250 by 250 pixels. Brightfield, 40× oil-immersion objective. Bone marrow smear — 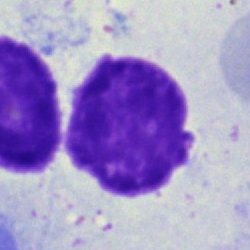Q: What is shown here?
A: It is an artifact.